Bone marrow aspirate smear:
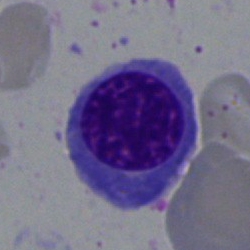

Cell type = normoblast.